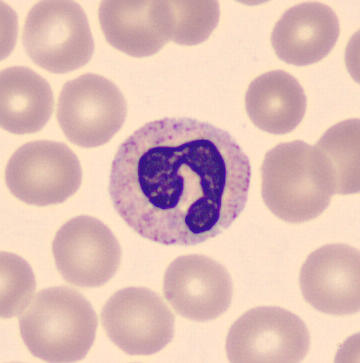Peripheral blood smear; 360×363. Q: Which cell type is shown here?
A: This is a stab cell.